Bone marrow aspirate smear: 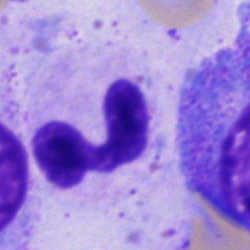 Specimen: bone marrow smear.
Morphological class: segmented neutrophil.